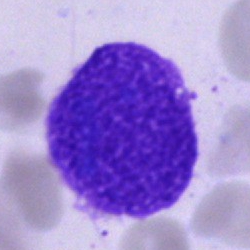This is an artefact.